Bone marrow smear.
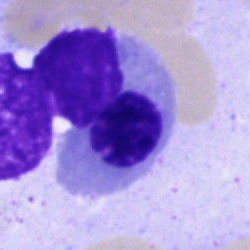 Classification — erythroblast.